May-Grünwald-Giemsa stain · single-cell crop · bone marrow smear
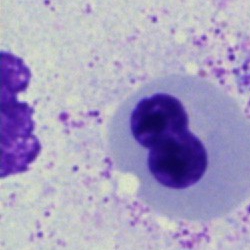 Normoblast.